250×250 · bone marrow smear
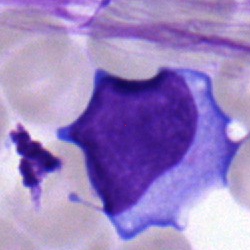

Q: What is shown here?
A: A lymphocyte.